Bone marrow aspirate smear. Brightfield, 40× oil-immersion objective. MGG-stained:
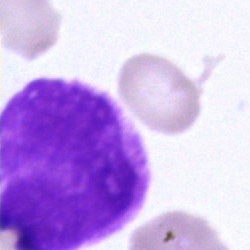
Morphology — artifact.